Field centered on one cell · bone marrow smear:
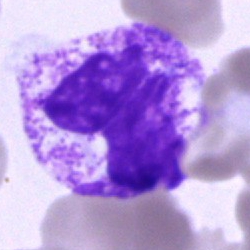

Cell at the center identified as a polymorphonuclear neutrophil.